Bone marrow aspirate smear.
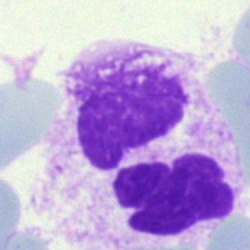Specimen: bone marrow aspirate smear.
Cell: artefact.